Bone marrow aspirate smear
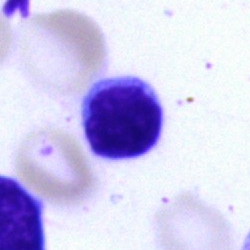 A lymphocyte.